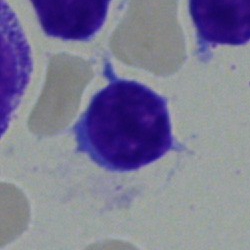
Cell type — lymphocyte.